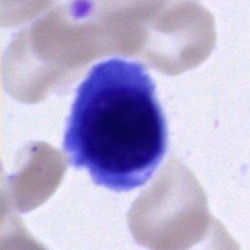Q: Which cell type is shown here?
A: Normoblast.